Bone marrow aspirate smear:
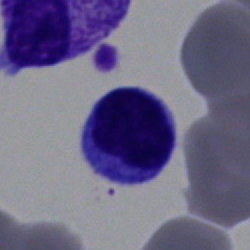 The morphological class is lymphocyte.